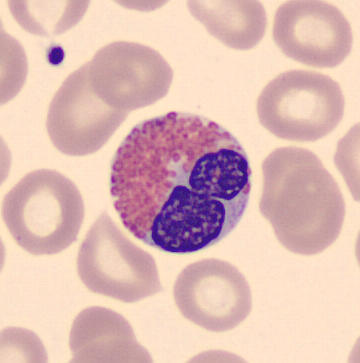 Impression — eosinophil.
Preparation: Peripheral blood smear · 360 by 363 pixels.